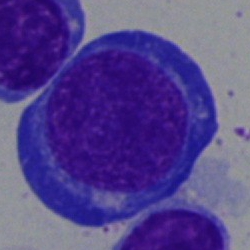Morphology → erythroblast.